Bone marrow smear.
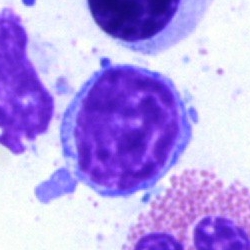 Q: What is shown here?
A: It is a lymphocyte.